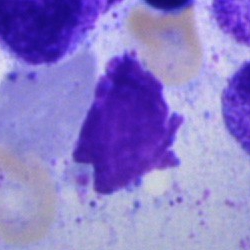The morphological class is artefact.